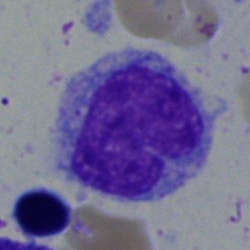Showing an erythroblast.